Peripheral blood smear — 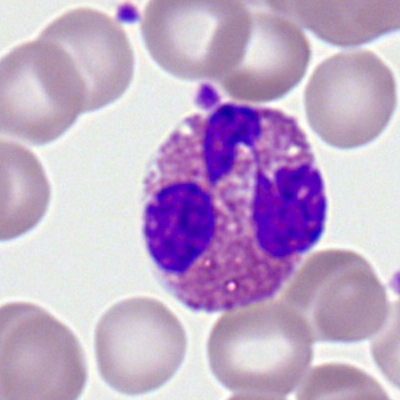 Cell = eosinophil.